Bone marrow aspirate smear.
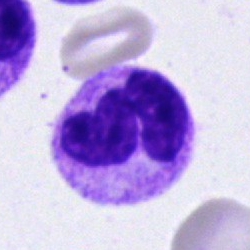 {"cell_type": "segmented neutrophil", "lineage": "myeloid"}